Bone marrow smear — 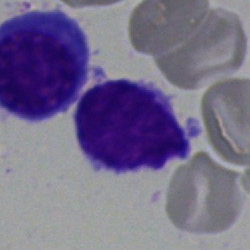

Lymphocyte.